Bone marrow aspirate smear — 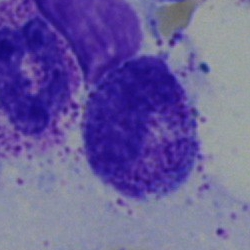

A metamyelocyte.